Bone marrow smear · 250×250: 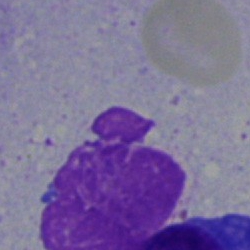 The cell shown is an artifact.